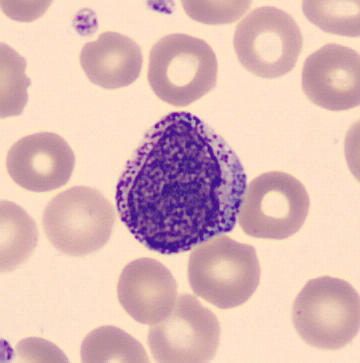 Peripheral blood smear. May-Grünwald-Giemsa-stained.

Morphology consistent with a myelocyte.